40× objective, oil immersion; bone marrow smear; cell of interest centered in the field — 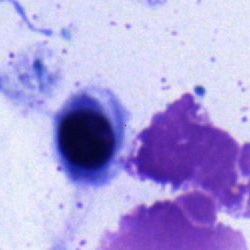Morphology — nucleated red blood cell.